Bone marrow aspirate smear.
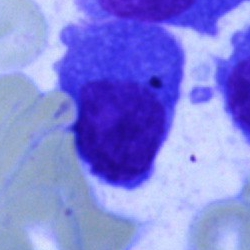Morphology consistent with a plasma cell.